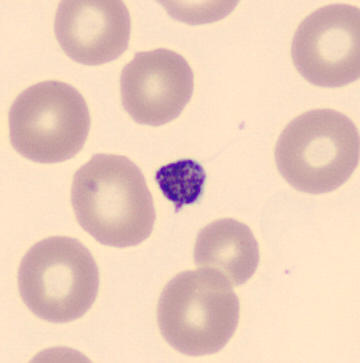 Image size 360×363 · May Grünwald-Giemsa stain · peripheral blood smear.
Showing a platelet (thrombocyte).